Bone marrow aspirate smear. Single-cell crop:
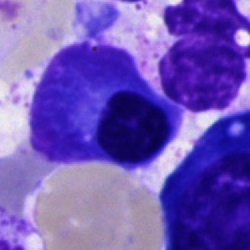 A plasma cell.